Bone marrow smear — 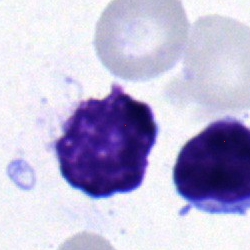 The cell shown is a lymphocyte.